Bone marrow aspirate smear
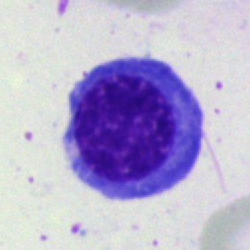 Specimen: bone marrow smear.
Cell type: erythroblast.
Lineage: erythroid.